400×400 px · peripheral blood film
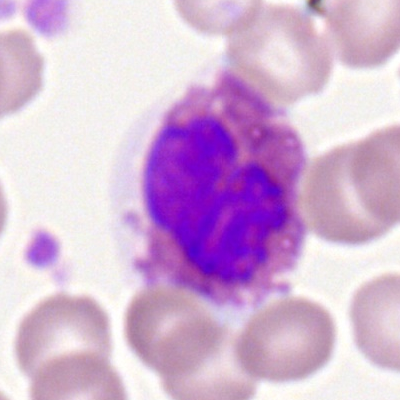Cell at the center identified as an eosinophilic granulocyte.